Brightfield, 40× oil-immersion objective; bone marrow smear: 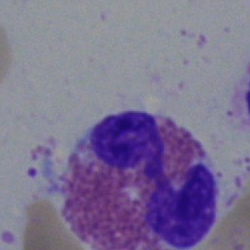

Morphology consistent with an eosinophilic granulocyte.